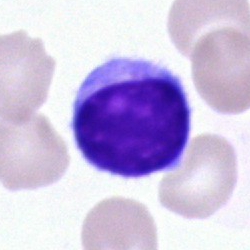

Morphology consistent with a lymphocyte.